250 by 250 pixels. Bone marrow smear.
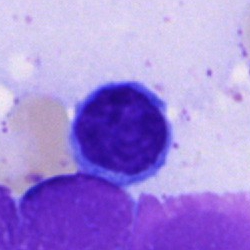

Q: What is shown here?
A: Lymphocyte.